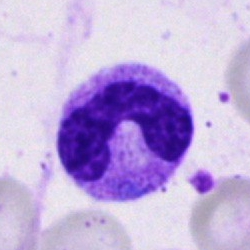

Bone marrow aspirate smear, cell at the center — band-form neutrophil.